Peripheral blood film
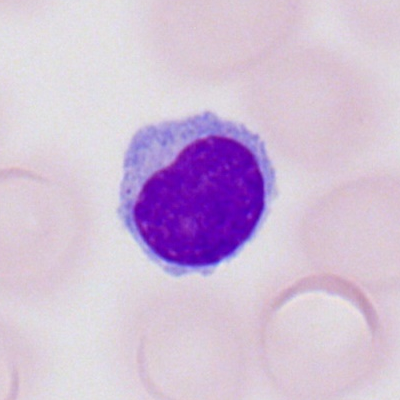

Specimen: peripheral blood smear.
Morphological class: lymphocyte.
Lineage: lymphoid.